Single-cell crop · bone marrow smear:
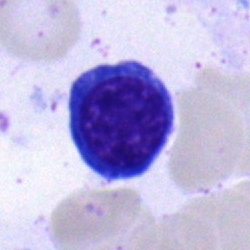Q: What type of cell is this?
A: It is an erythroblast.